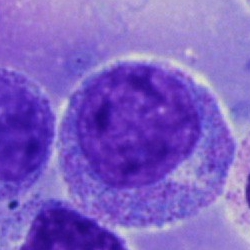 The cell type is promyelocyte.